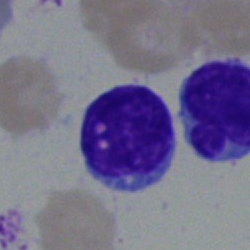Lymphocyte.